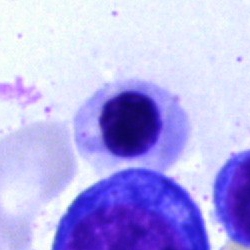 Bone marrow aspirate smear, cell at the center — nucleated red cell.